Bone marrow aspirate smear: 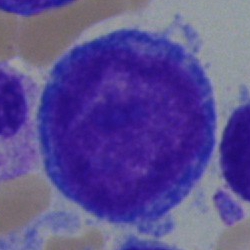

Cell type: blast cell.